Bone marrow smear — 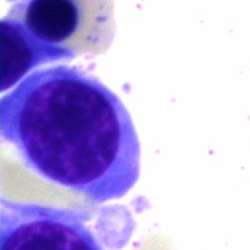 Q: What type of cell is this?
A: This is a nucleated red blood cell.